250×250 px · bone marrow smear:
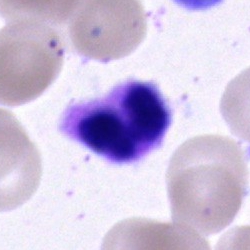 The cell shown is a segmented neutrophil.